Bone marrow smear · 40× objective, oil immersion — 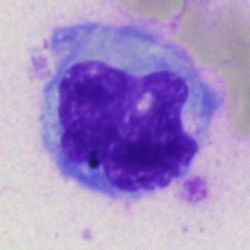 Impression — monocyte.